Bone marrow smear
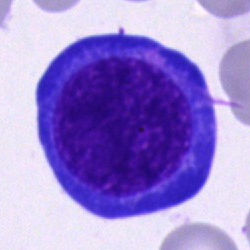
Morphology consistent with a nucleated red blood cell.